Brightfield microscopy, 40× oil immersion · bone marrow aspirate smear:
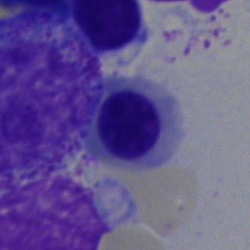 Morphological class: nucleated red cell.